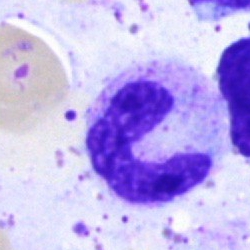Impression — band neutrophil.